Bone marrow smear; May-Grünwald-Giemsa stain
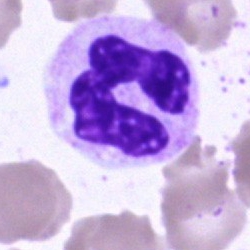 Impression → eosinophilic granulocyte.